Bone marrow aspirate smear; brightfield, 40× oil-immersion objective.
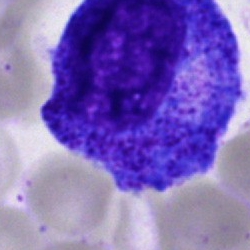

The cell shown is a progranulocyte.